Bone marrow aspirate smear: 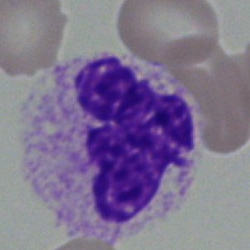

Showing a polymorphonuclear neutrophil.